Bone marrow smear · MGG-stained: 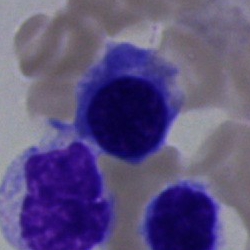Cell — erythroblast.